Field centered on one cell. Bone marrow aspirate smear. Image size 250×250.
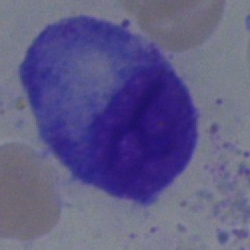 A progranulocyte.